Bone marrow aspirate smear. MGG-stained:
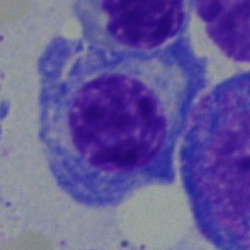

Cell type: plasma cell.